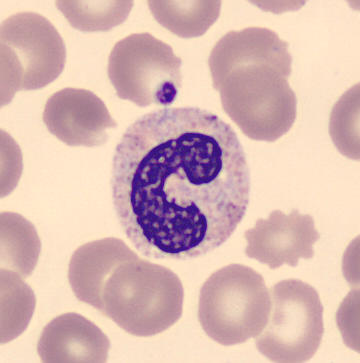
Showing a band-form neutrophil.